May-Grünwald-Giemsa stain; 40× oil immersion; bone marrow smear — 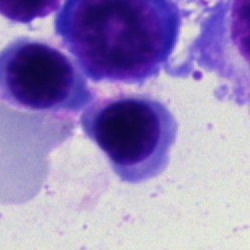

Morphological class = nucleated red blood cell.